MGG-stained; bone marrow aspirate smear
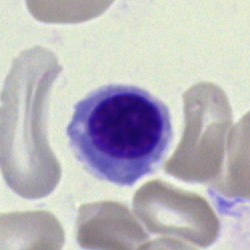Q: Which cell type is shown here?
A: A nucleated red cell.